Bone marrow smear:
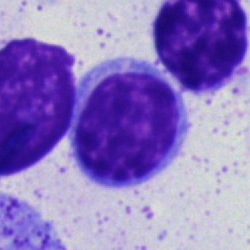
The cell type is lymphocyte.